250×250. Bone marrow smear
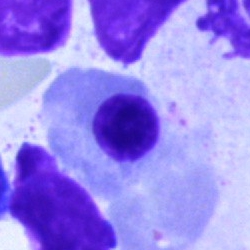
Cell = nucleated red blood cell.